Bone marrow aspirate smear. 250×250 px:
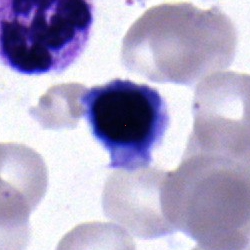Impression → erythroblast.